Bone marrow smear: 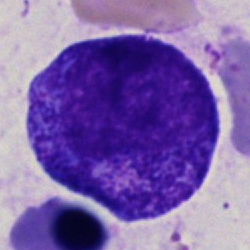

Impression — promyelocyte.